Brightfield, 40× oil-immersion objective; bone marrow smear; field centered on one cell
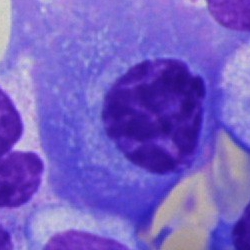
Q: What is shown here?
A: It is a plasma cell.